Bone marrow aspirate smear — 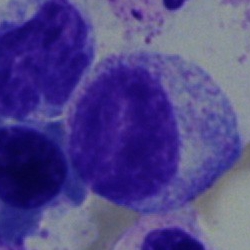

{"cell_type": "myelocyte", "lineage": "myeloid"}